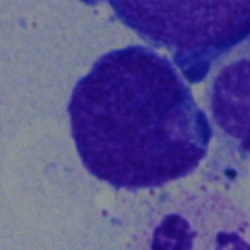
Bone marrow smear showing a blast.